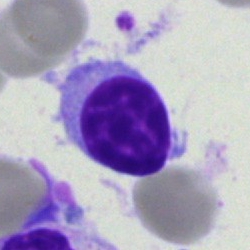

This is a lymphocyte.